250 by 250 pixels; bone marrow aspirate smear: 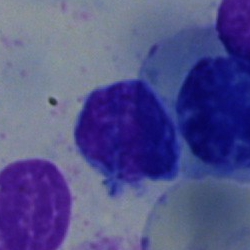The cell type is lymphocyte.